Bone marrow smear:
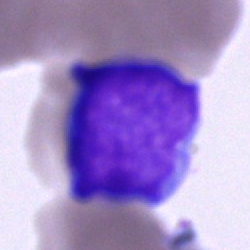 This is a blast cell.